Peripheral blood film
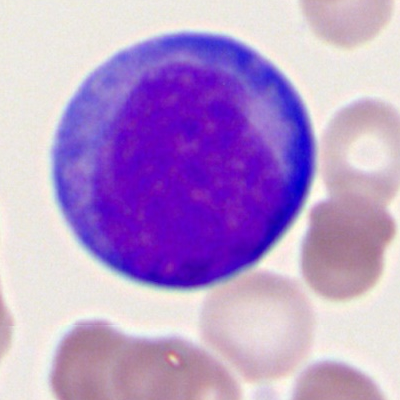

Morphology consistent with a myeloid blast.